40× objective, oil immersion · bone marrow smear · May-Grünwald-Giemsa stain: 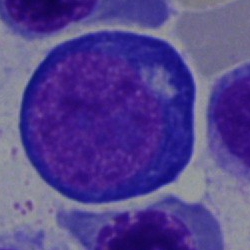 Q: What is shown here?
A: This is a pronormoblast.